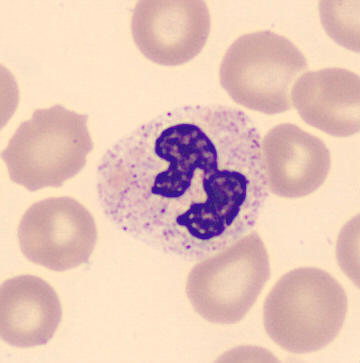

Morphology → polymorphonuclear neutrophil.